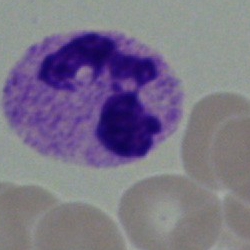 Q: What cell is this?
A: It is a polymorphonuclear neutrophil.